Bone marrow aspirate smear: 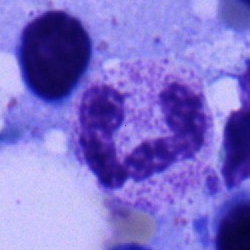 The morphological class is segmented neutrophil.